Bone marrow smear
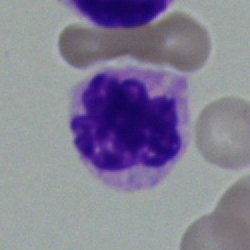

Q: What type of cell is this?
A: Polymorphonuclear neutrophil.